250 by 250 pixels. Bone marrow smear.
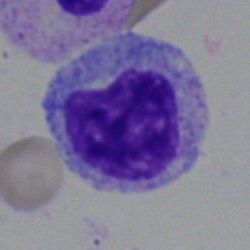 Q: What cell is this?
A: It is a metamyelocyte.